40× objective, oil immersion · 250×250 px · bone marrow aspirate smear.
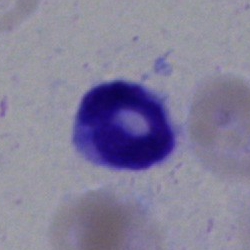

Morphology consistent with a polymorphonuclear neutrophil.